Peripheral blood smear:
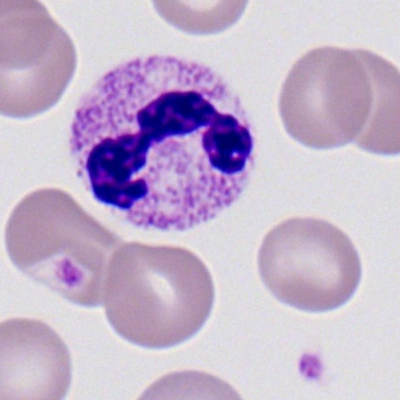

Cell type = segmented neutrophil.